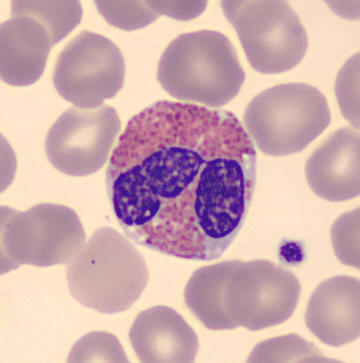

From a peripheral blood smear: an eosinophil.